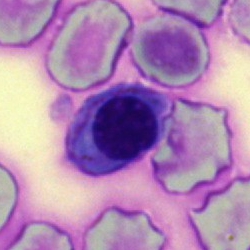 This is a nucleated red blood cell.